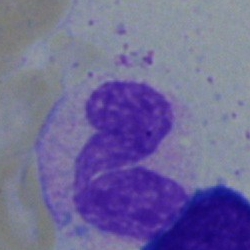
The cell type is polymorphonuclear neutrophil.